Bone marrow smear. Brightfield microscopy, 40× oil immersion:
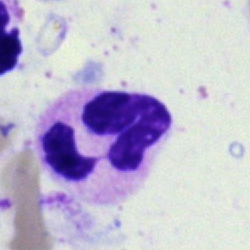This is a polymorphonuclear neutrophil.